Peripheral blood film — 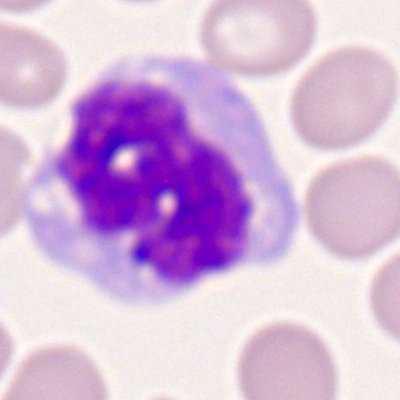
Monocyte.